Bone marrow smear
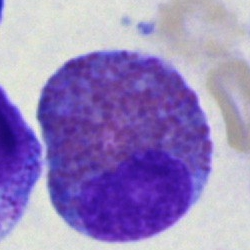 Impression — eosinophil.